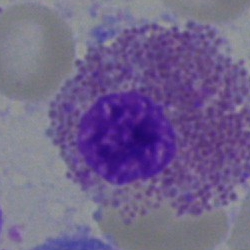This is an eosinophilic granulocyte.